250×250 px; bone marrow aspirate smear:
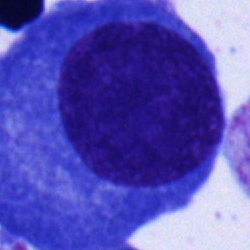
Plasmacyte.